Bone marrow smear.
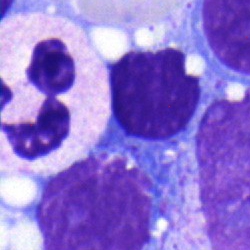
Morphology — segmented neutrophil.